Bone marrow smear: 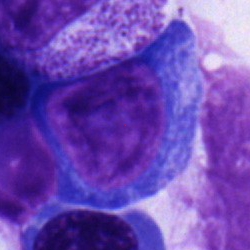

{"cell_type": "proerythroblast"}